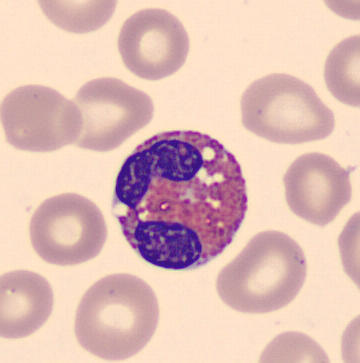

An eosinophil.

Peripheral blood film.